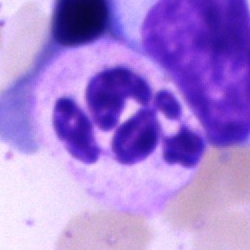

The classification is neutrophil (segmented).